Bone marrow aspirate smear. Cropped around one cell. 250×250 px — 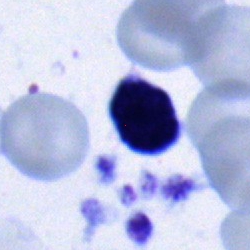Classification = lymphocyte.